May-Grünwald-Giemsa stain; bone marrow aspirate smear — 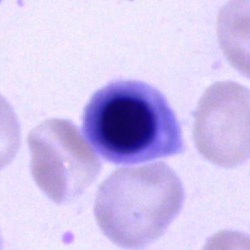
The cell shown is a normoblast.